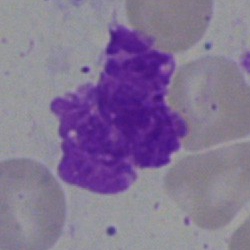Impression — artefact.